MGG-stained; bone marrow aspirate smear:
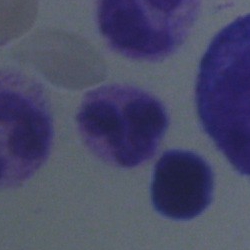The morphological class is unidentifiable cell.